Bone marrow aspirate smear. MGG-stained
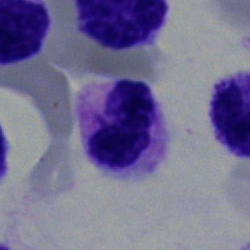Morphology consistent with a neutrophil (segmented).